Bone marrow aspirate smear; 250 by 250 pixels — 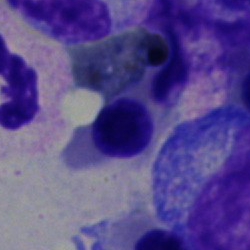 Erythroblast.